Bone marrow smear.
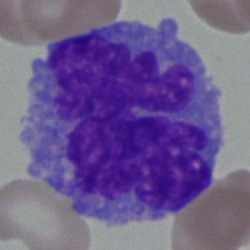 The cell shown is a monocyte.